Bone marrow aspirate smear: 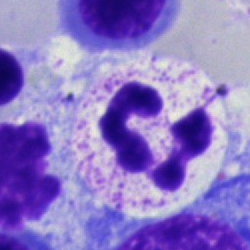
Segmented neutrophil.